Bone marrow aspirate smear · image size 250×250 · cropped around one cell: 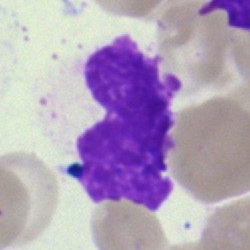 Morphological class — artefact.